Bone marrow aspirate smear · image size 250×250.
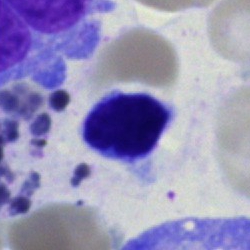
Q: Identify the cell.
A: A lymphocyte.